Bone marrow aspirate smear. Single-cell crop
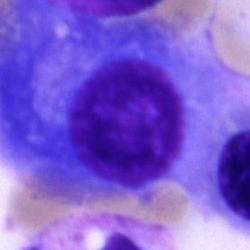
This is a plasma cell.